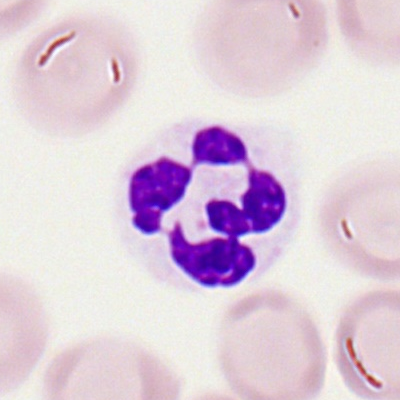
The classification is neutrophil (segmented).